Bone marrow aspirate smear; 250×250 px
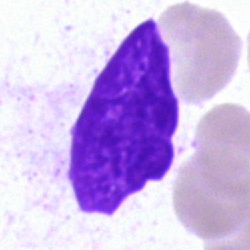 This is an artefact.